Bone marrow aspirate smear
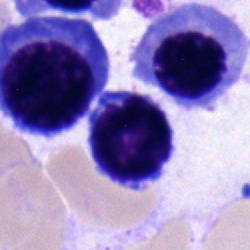
Cell — lymphocyte.